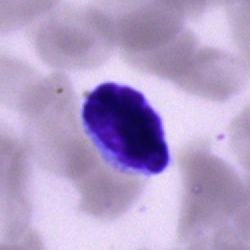
The cell type is lymphocyte.